Bone marrow aspirate smear
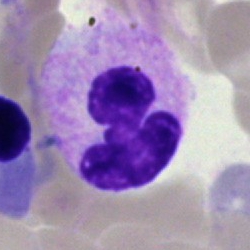 Morphology consistent with a polymorphonuclear neutrophil.